Bone marrow smear
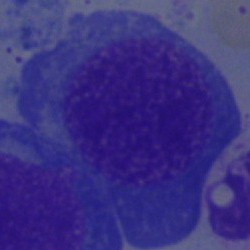The classification is nucleated red blood cell.